Cropped around one cell. Bone marrow smear. 40× oil immersion.
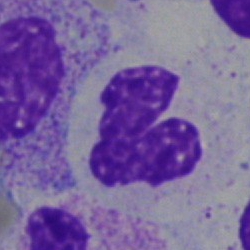Morphology consistent with a stab cell.